40× objective, oil immersion · bone marrow smear:
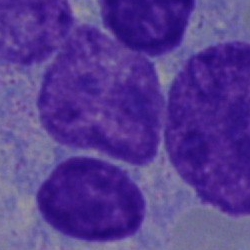 Artifact.